Bone marrow smear:
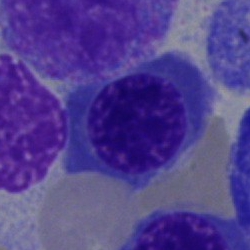
Nucleated red blood cell.